Peripheral blood film:
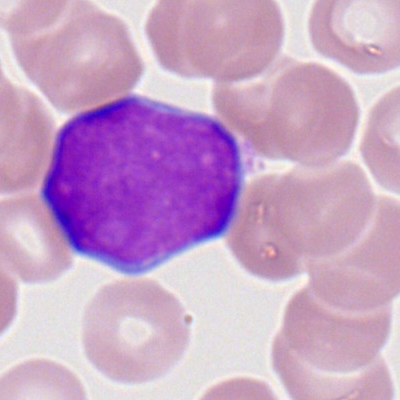

This is a myeloid blast.